Romanowsky-stained; peripheral blood smear; 400×400 px:
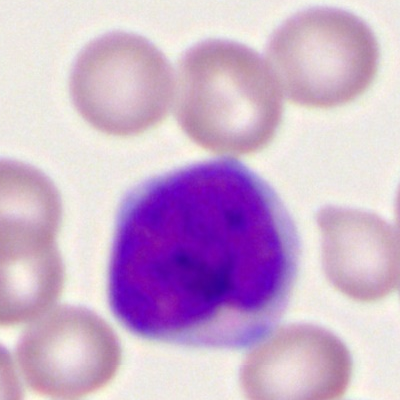
Cell at the center identified as a myeloblast.